Bone marrow aspirate smear
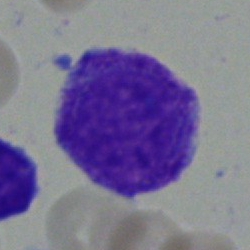

Q: Identify the cell.
A: Blast cell.